Bone marrow smear:
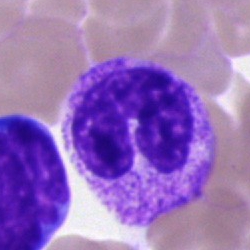
Morphological class — stab cell.